Bone marrow smear:
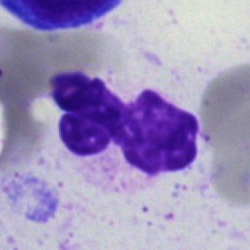

Cell type — neutrophil (segmented).